Bone marrow aspirate smear: 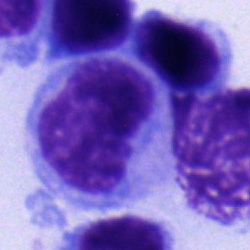

Morphological class — monocyte.